Bone marrow smear:
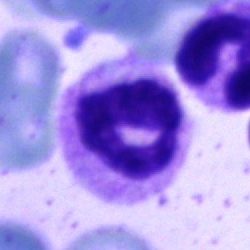A polymorphonuclear neutrophil.